Bone marrow smear. 40× oil immersion. MGG-stained.
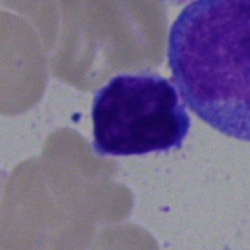
Cell = lymphocyte.